Brightfield microscopy, 40× oil immersion; bone marrow smear; 250 by 250 pixels
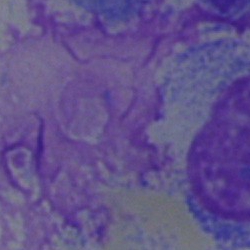
Morphology — artefact.